May-Grünwald-Giemsa stain · bone marrow smear:
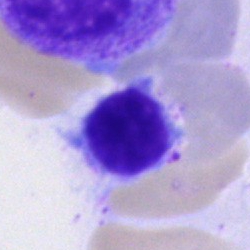 Cell at the center identified as a lymphocyte.